Peripheral blood film.
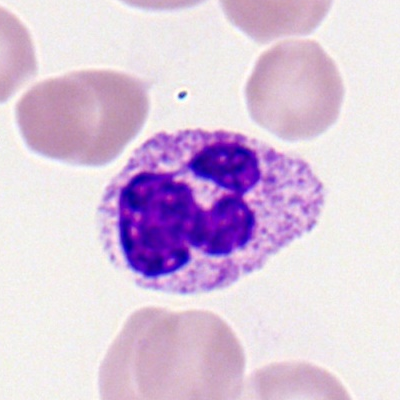
Q: What is shown here?
A: It is a polymorphonuclear neutrophil.